Cropped around one cell · bone marrow smear
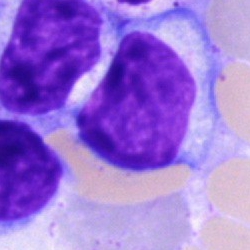 A lymphocyte.